Bone marrow smear: 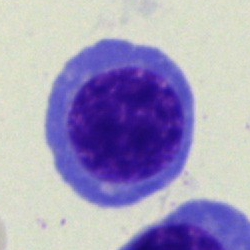
Specimen: bone marrow smear.
Cell type: normoblast.